Bone marrow aspirate smear
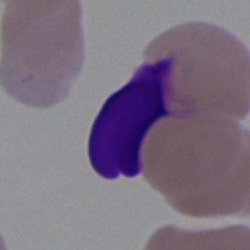 Q: What is shown here?
A: This is an artifact.